Bone marrow smear; 250×250; 40× oil immersion
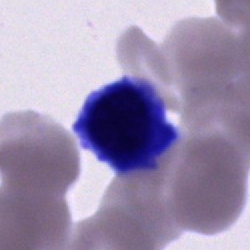 Q: Identify the cell.
A: An unidentifiable cell.